Brightfield, 100× oil-immersion objective. Peripheral blood smear. 400 by 400 pixels.
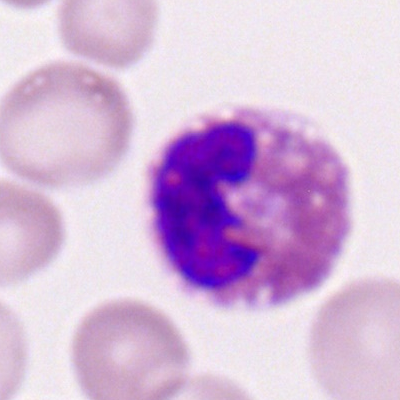Specimen: peripheral blood film.
Classification: eosinophil.
Lineage: myeloid.